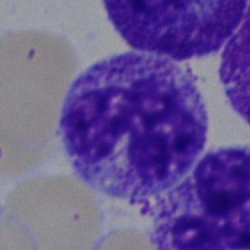 Single-cell crop from a bone marrow smear: neutrophil (segmented).